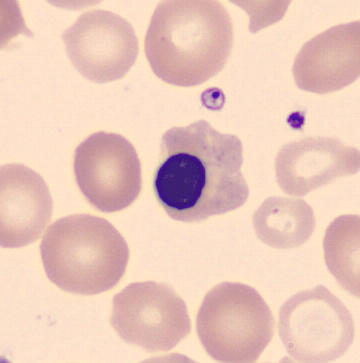From a peripheral blood smear: a nucleated red blood cell.